Bone marrow smear:
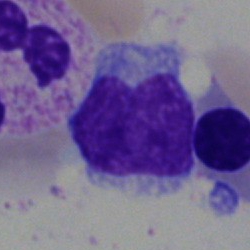 Classification: lymphocyte.